Single-cell crop. Bone marrow smear — 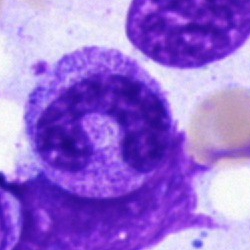
Morphology consistent with a band-form neutrophil.